Bone marrow smear: 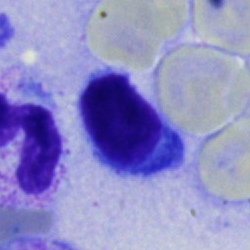 Showing a lymphocyte.